Bone marrow aspirate smear.
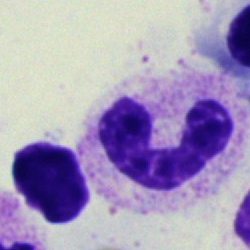 The morphological class is neutrophil (band).